Pappenheim-stained · 250×250 · bone marrow aspirate smear.
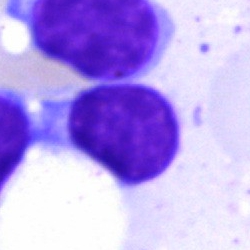

The cell shown is a lymphocyte.